Brightfield, 40× oil-immersion objective. Bone marrow aspirate smear: 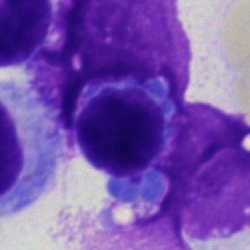

The cell type is artefact.